Peripheral blood film — 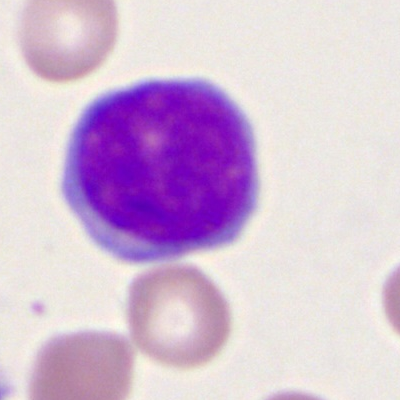Specimen: peripheral blood film.
Classification: myeloid blast.
Lineage: myeloid.